Bone marrow aspirate smear · May-Grünwald-Giemsa/Pappenheim stain:
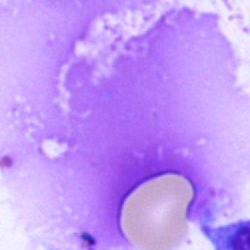

Cell at the center identified as an artefact.